Bone marrow smear · field centered on one cell · image size 250×250:
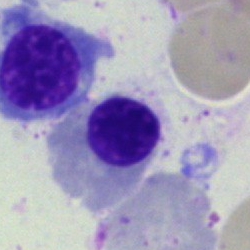
Q: Which cell type is shown here?
A: An erythroblast.